Field centered on one cell. Bone marrow aspirate smear — 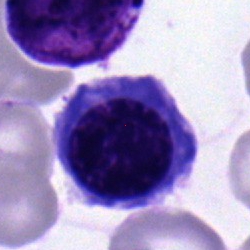

Q: What is the morphological classification of this cell?
A: Plasmacyte.